Peripheral blood smear:
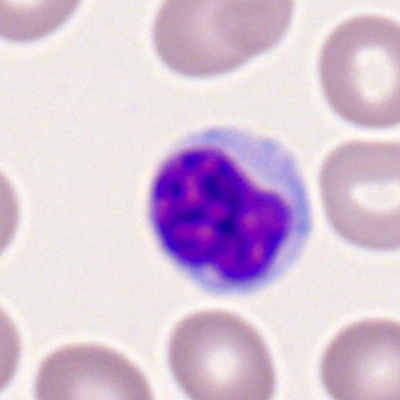 Lymphocyte.